Bone marrow smear · Pappenheim-stained · brightfield microscopy, 40× oil immersion — 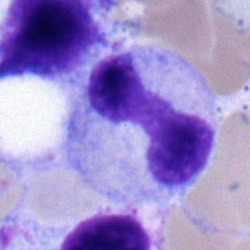Classification = band-form neutrophil.